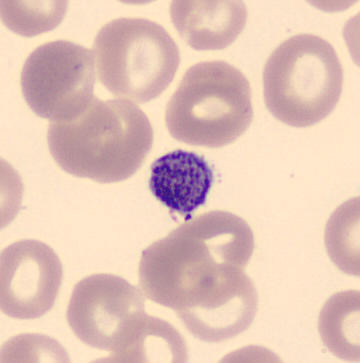 Preparation: Imaged on a CellaVision DM96 analyser. Peripheral blood film.

A platelet (thrombocyte).